Single-cell crop · bone marrow aspirate smear: 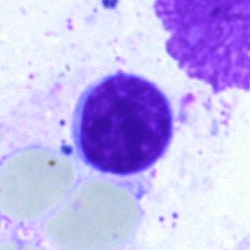

Specimen: bone marrow aspirate smear.
Cell: lymphocyte.
Lineage: lymphoid.